Bone marrow aspirate smear.
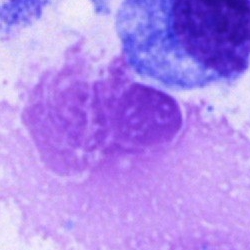

Q: What is shown here?
A: An artefact.